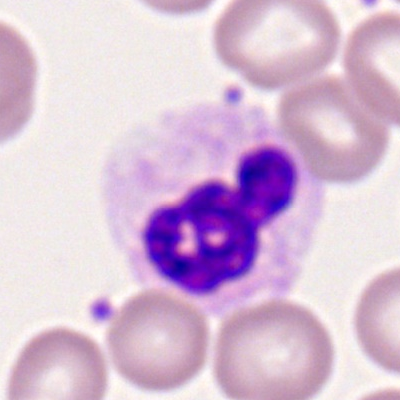

Q: What is shown here?
A: Polymorphonuclear neutrophil.